Bone marrow aspirate smear · single-cell crop · May-Grünwald-Giemsa stain.
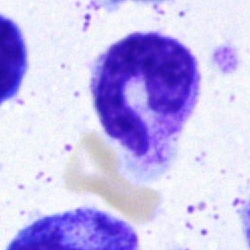Specimen: bone marrow aspirate smear.
Morphological class: segmented neutrophil.